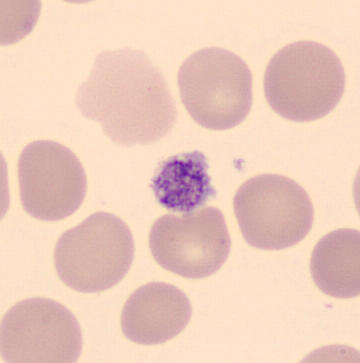
From a peripheral blood smear: a platelet (thrombocyte).